Bone marrow aspirate smear.
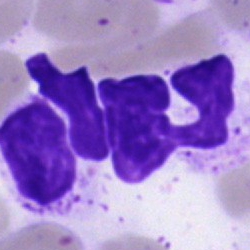

Cell = artefact.